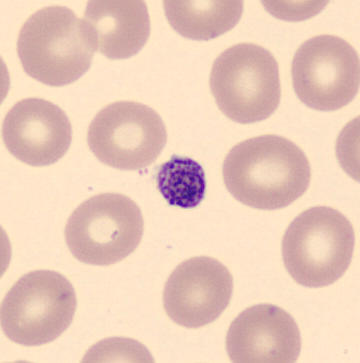
Automated cell imaging (CellaVision DM96). 360×363. Peripheral blood smear. The cell type is thrombocyte.